Bone marrow smear; cell of interest centered in the field; MGG-stained: 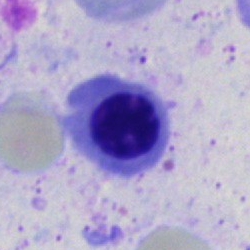
Erythroblast.